Peripheral blood film · cropped around one cell.
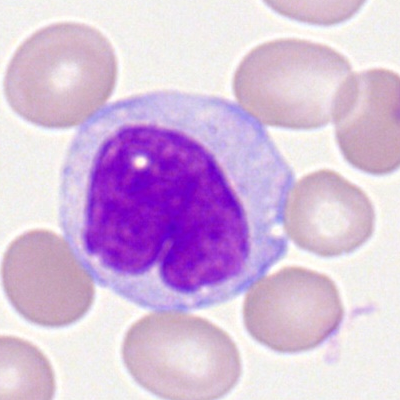Q: What is shown here?
A: A monocyte.